Bone marrow smear. Pappenheim-stained. Single-cell crop — 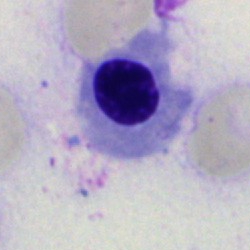
Morphological class: nucleated red blood cell.